Bone marrow smear. MGG-stained: 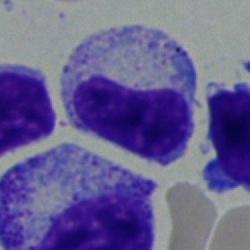
Cell at the center identified as a myelocyte.